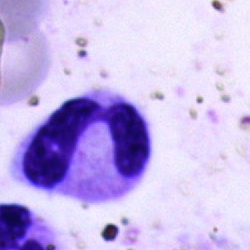 Q: What cell is this?
A: A neutrophil (segmented).